Bone marrow smear.
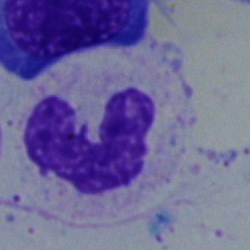
{"cell_type": "segmented neutrophil", "lineage": "myeloid"}